Bone marrow smear. MGG-stained
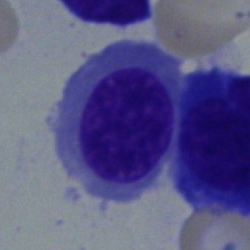

Q: What is the morphological classification of this cell?
A: This is a nucleated red cell.